250×250 · 40× objective, oil immersion · bone marrow aspirate smear.
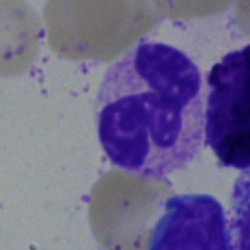Showing a polymorphonuclear neutrophil.